Bone marrow aspirate smear. Brightfield microscopy, 40× oil immersion — 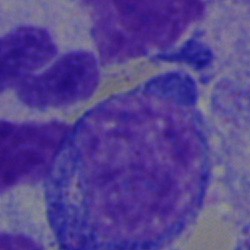The cell shown is a progranulocyte.